Peripheral blood smear: 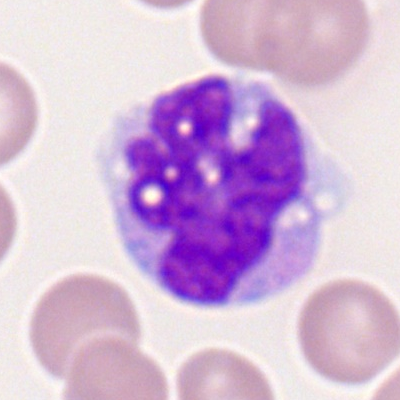Showing a monocyte.